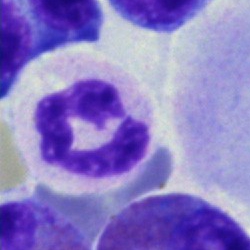 A neutrophil (segmented).